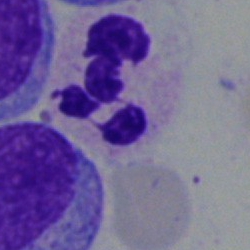

Specimen: bone marrow smear.
Classification: polymorphonuclear neutrophil.